Bone marrow aspirate smear.
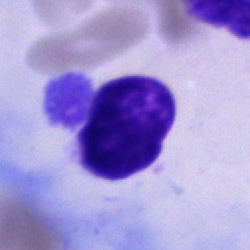

Cell = artefact.